Single-cell crop · bone marrow smear.
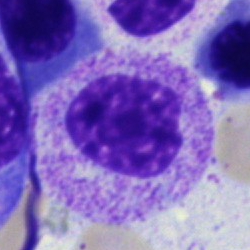
Classification = myelocyte.